Single-cell crop; bone marrow aspirate smear: 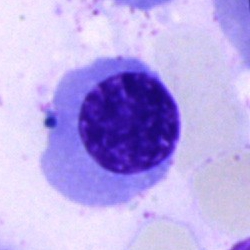
Cell at the center identified as an erythroblast.